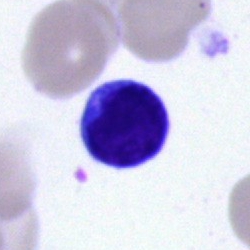

The cell shown is a lymphocyte.